Bone marrow aspirate smear · 40× oil immersion:
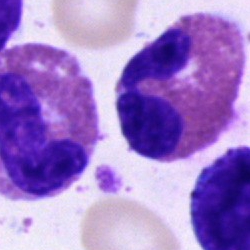Eosinophil.